Bone marrow aspirate smear
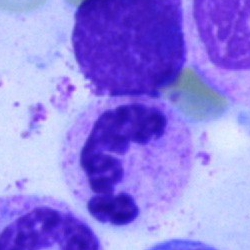 Cell — polymorphonuclear neutrophil.